Bone marrow aspirate smear · May-Grünwald-Giemsa/Pappenheim stain — 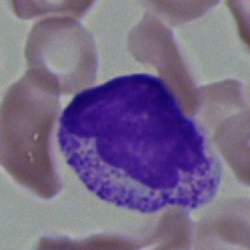

This is a myelocyte.